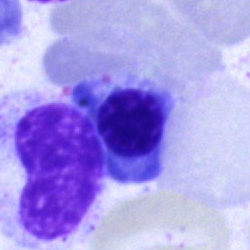 Specimen: bone marrow smear.
Cell type: nucleated red cell.
Lineage: erythroid.